Bone marrow aspirate smear:
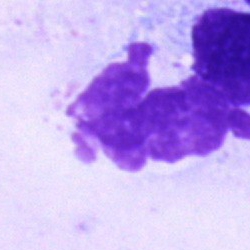

Classification: artefact.